Brightfield microscopy, 40× oil immersion. Single-cell crop. Bone marrow aspirate smear
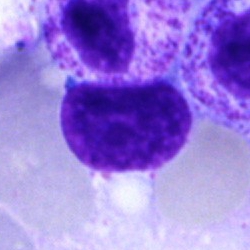Morphology consistent with a lymphocyte.